Bone marrow aspirate smear.
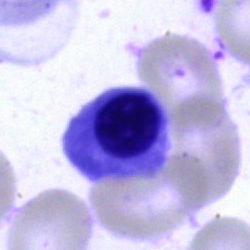
This is an erythroblast.